Bone marrow smear — 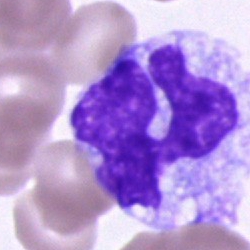
Morphology consistent with a monocyte.